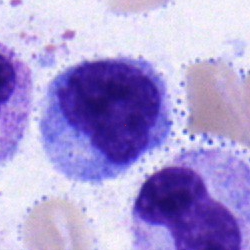 Q: What cell is this?
A: This is a monocyte.